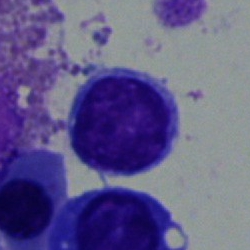This is a lymphocyte.